250×250 px; bone marrow smear
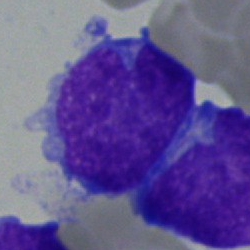

Specimen: bone marrow smear.
Cell: blast cell.